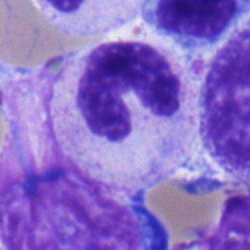

Morphology — neutrophil (band).